Bone marrow aspirate smear; May-Grünwald-Giemsa/Pappenheim stain:
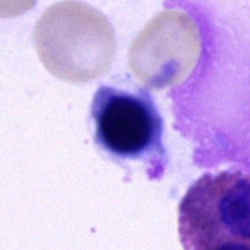Cell type = nucleated red cell.